May-Grünwald-Giemsa stain. Bone marrow smear
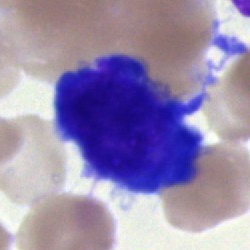 Q: Identify the cell.
A: Unidentifiable cell.